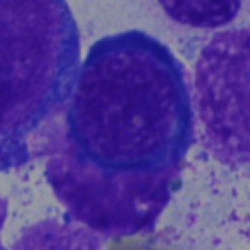Proerythroblast.